MGG stain. Peripheral blood film. 360×363 px — 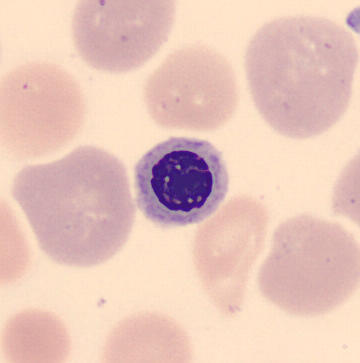 Q: What cell is this?
A: It is a nucleated red cell.